MGG-stained; bone marrow aspirate smear — 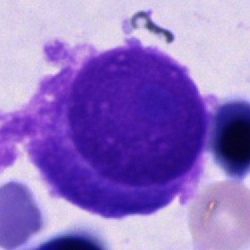
Specimen: bone marrow aspirate smear.
Morphological class: plasma cell.
Lineage: lymphoid.